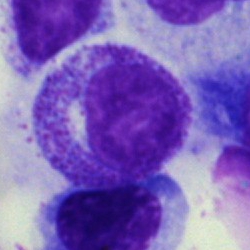 Specimen: bone marrow aspirate smear.
Morphological class: myelocyte.
Lineage: myeloid.